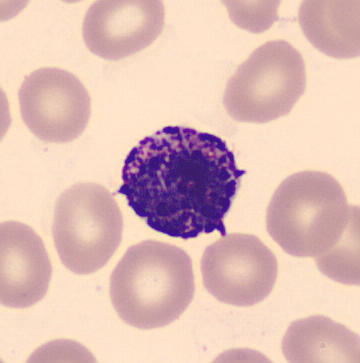{"cell_type": "basophil"}